Bone marrow aspirate smear — 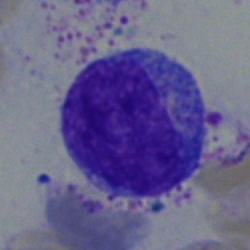 Specimen: bone marrow aspirate smear.
Cell type: myelocyte.
Lineage: myeloid.